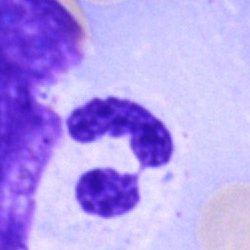
Specimen: bone marrow smear.
Cell type: neutrophil (segmented).